Bone marrow aspirate smear.
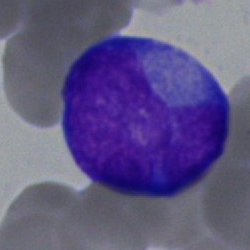Blast.